May-Grünwald-Giemsa stain. Bone marrow aspirate smear — 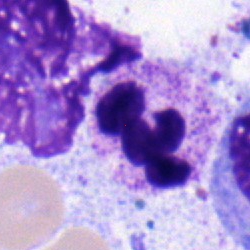This is a segmented neutrophil.